Bone marrow smear · 40× objective, oil immersion — 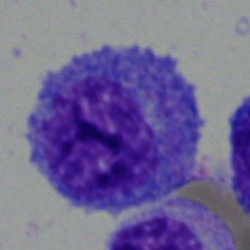Myelocyte.